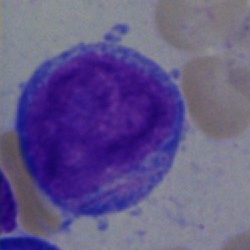Impression — blast.